Bone marrow aspirate smear: 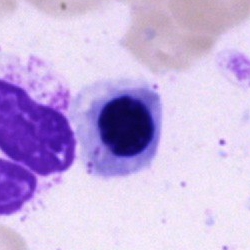 This is a nucleated red cell.